Peripheral blood smear · 100× oil immersion
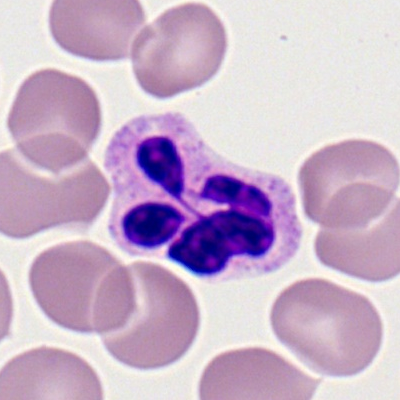Specimen: peripheral blood smear.
Classification: polymorphonuclear neutrophil.